Bone marrow smear.
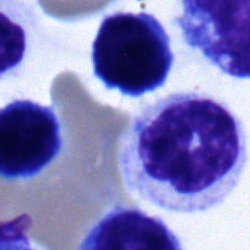Morphology consistent with a lymphocyte.